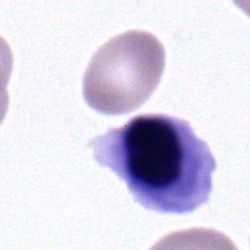
Erythroblast.